Bone marrow aspirate smear. MGG-stained
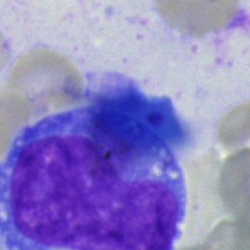 Q: Identify the cell.
A: It is a blast.